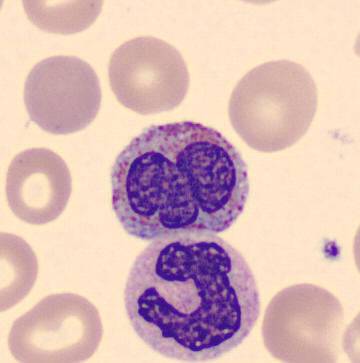
Morphology → eosinophil. Peripheral blood film; 360 by 363 pixels.